May-Grünwald-Giemsa stain · brightfield, 40× oil-immersion objective · bone marrow aspirate smear — 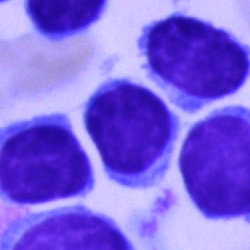
Classification — lymphocyte.